Bone marrow smear.
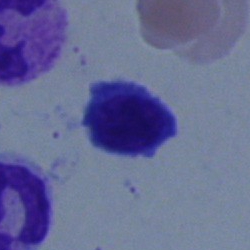

{"cell_type": "lymphocyte", "lineage": "lymphoid"}